Bone marrow smear:
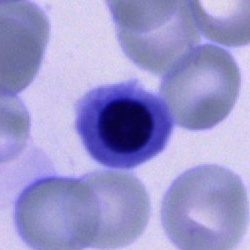

Specimen: bone marrow aspirate smear.
Classification: nucleated red blood cell.
Lineage: erythroid.